Bone marrow aspirate smear. Cell of interest centered in the field. Brightfield microscopy, 40× oil immersion
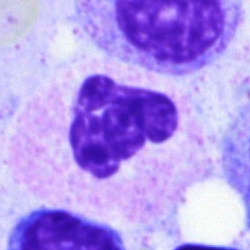 Morphology consistent with a neutrophil (segmented).